Bone marrow smear · brightfield microscopy, 40× oil immersion: 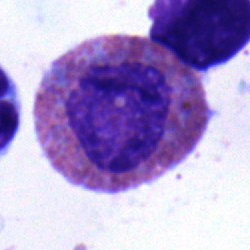

The classification is eosinophil.